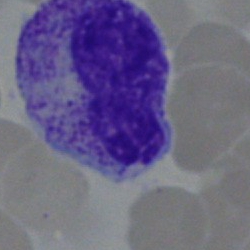

Cell type = metamyelocyte.